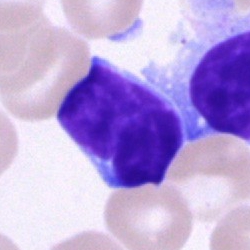
Cell: lymphocyte.